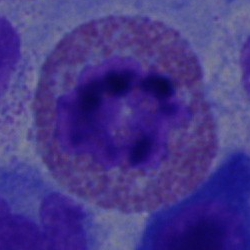
Q: What type of cell is this?
A: This is an eosinophil.